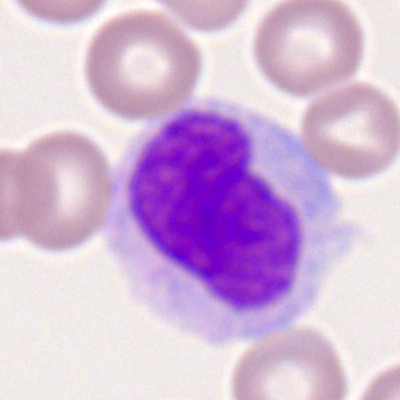

{"cell_type": "monocyte", "lineage": "myeloid"}